Brightfield microscopy, 40× oil immersion. 250×250 px. Bone marrow aspirate smear.
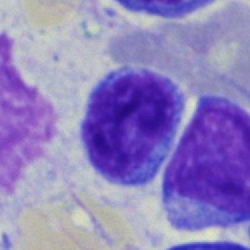

Morphology consistent with a lymphocyte.